Bone marrow aspirate smear
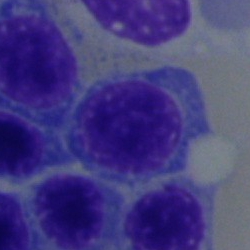Impression — normoblast.